Bone marrow aspirate smear
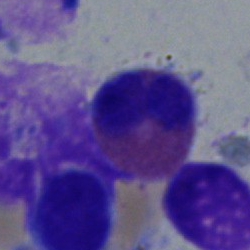
Cell at the center identified as an eosinophil.